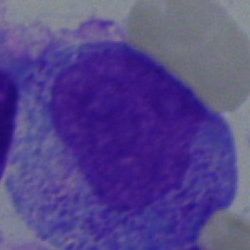

Impression → promyelocyte.